Bone marrow aspirate smear: 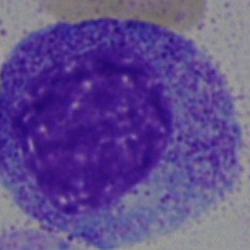 Q: Which cell type is shown here?
A: It is a promyelocyte.